Bone marrow smear · single-cell crop.
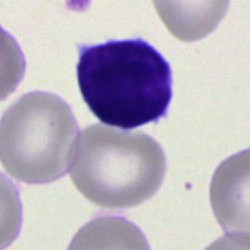The cell shown is a lymphocyte.